Bone marrow smear · single-cell crop · image size 250×250: 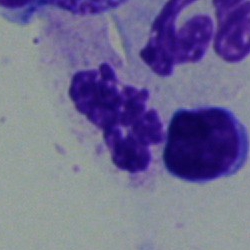The cell shown is a polymorphonuclear neutrophil.